40× objective, oil immersion; image size 250×250; bone marrow aspirate smear.
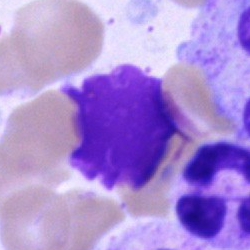 Artefact.